Peripheral blood film — 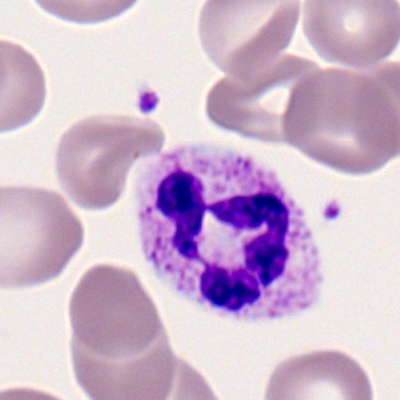 The cell is neutrophil (segmented).